Bone marrow aspirate smear; field centered on one cell:
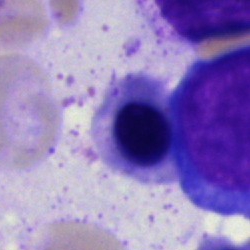

Classification = erythroblast.